Bone marrow aspirate smear:
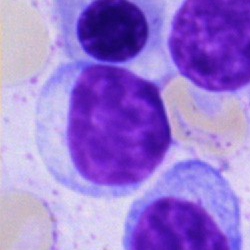 A lymphocyte.